Bone marrow aspirate smear; cell of interest centered in the field.
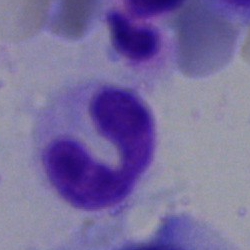

Specimen: bone marrow smear.
Cell type: neutrophil (segmented).
Lineage: myeloid.